Bone marrow smear. May-Grünwald-Giemsa stain. 40× objective, oil immersion: 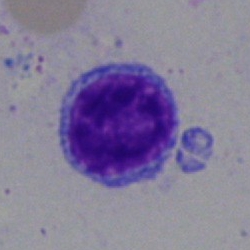 This is a lymphocyte.